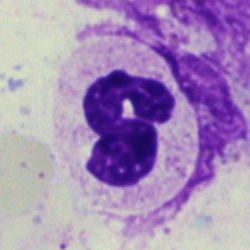This is a neutrophil (segmented).